Bone marrow smear — 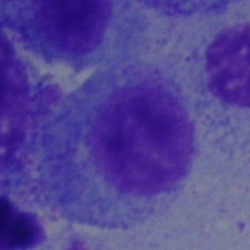

A myelocyte.